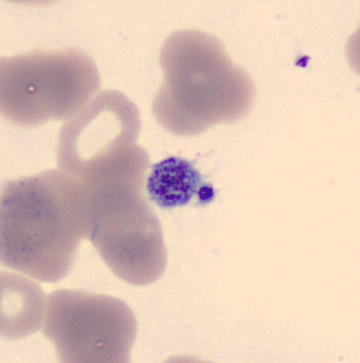Peripheral blood smear showing a platelet.